May-Grünwald-Giemsa stain · bone marrow smear · cell of interest centered in the field.
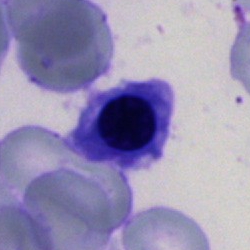

This is a nucleated red blood cell.